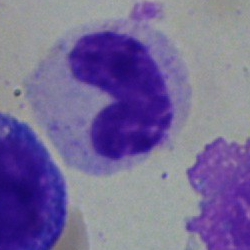 The classification is band-form neutrophil.